250 by 250 pixels · May-Grünwald-Giemsa stain · bone marrow aspirate smear:
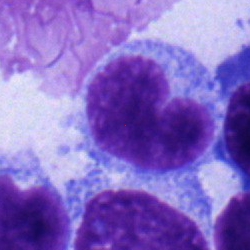
Specimen: bone marrow smear.
Cell type: monocyte.